Bone marrow smear — 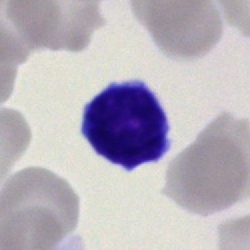 The cell shown is a lymphocyte.